Bone marrow aspirate smear:
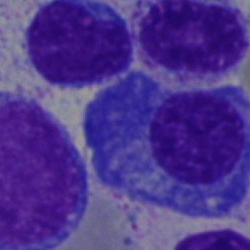 Specimen: bone marrow smear.
Cell: plasma cell.